Bone marrow smear. Pappenheim-stained. Cropped around one cell:
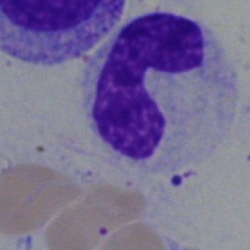
Morphological class = band neutrophil.